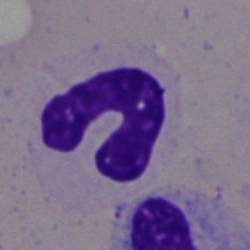Q: Identify the cell.
A: It is a segmented neutrophil.